Bone marrow smear; field centered on one cell: 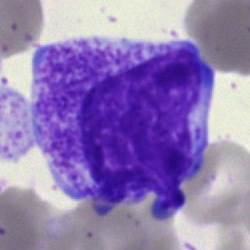Showing a promyelocyte.